Bone marrow smear — 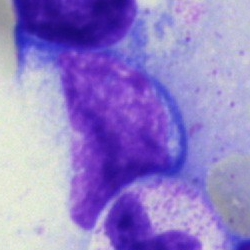
The classification is blast.